Bone marrow smear.
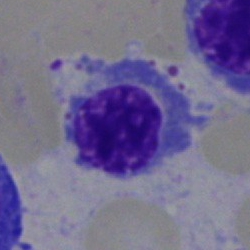Q: Which cell type is shown here?
A: A normoblast.